Bone marrow aspirate smear · May-Grünwald-Giemsa stain · 40× oil immersion:
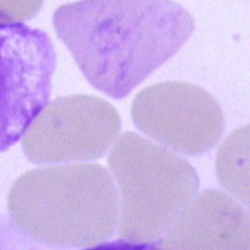
Specimen: bone marrow smear.
Cell type: artefact.